40× oil immersion. Bone marrow aspirate smear.
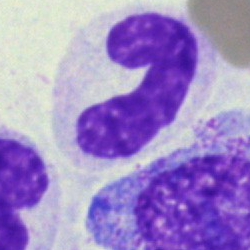
A neutrophil (band).